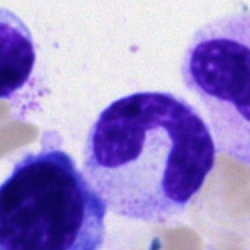Specimen: bone marrow aspirate smear.
Cell type: stab cell.
Lineage: myeloid.